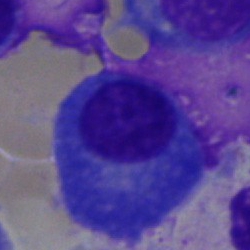

Q: Which cell type is shown here?
A: A plasma cell.